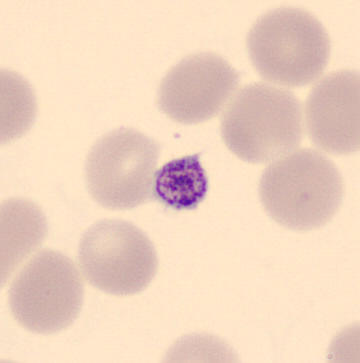 Showing a platelet.

Preparation: Peripheral blood smear.